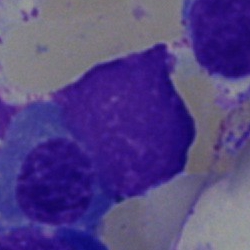

Classification — artefact.